Romanowsky-stained. Peripheral blood film. Image size 400×400 — 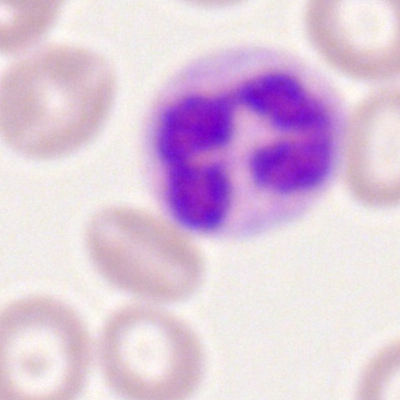
This is a neutrophil (segmented).